Bone marrow smear
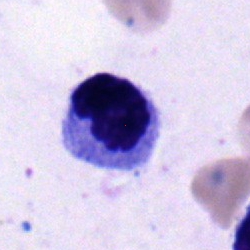

Cell = monocyte.